250×250 px; bone marrow aspirate smear — 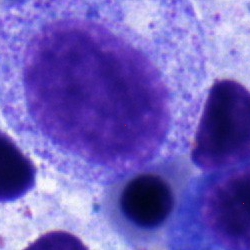 Progranulocyte.